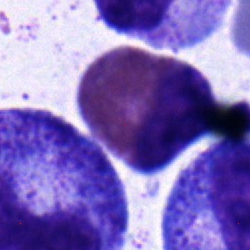
The classification is eosinophilic granulocyte.